Bone marrow aspirate smear · May-Grünwald-Giemsa/Pappenheim stain
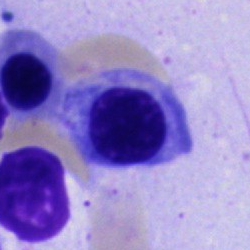

Specimen: bone marrow smear.
Cell type: normoblast.